MGG-stained · image size 250×250 · bone marrow aspirate smear
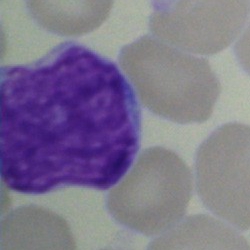Q: What type of cell is this?
A: Blast.